Bone marrow smear — 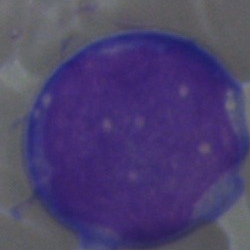 Q: What is the morphological classification of this cell?
A: It is a blast.